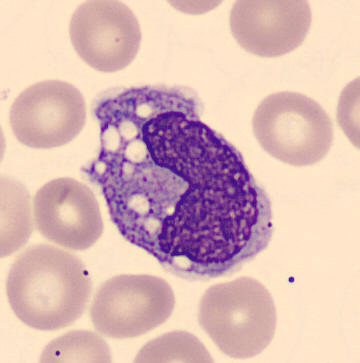
Q: What type of cell is this?
A: Monocyte.

Peripheral blood film. May Grünwald-Giemsa stain.